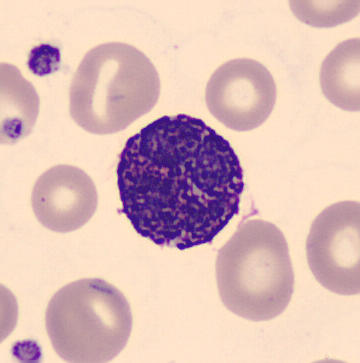
Peripheral blood film · May-Grünwald-Giemsa-stained. Classification = basophil.